Bone marrow aspirate smear; field centered on one cell — 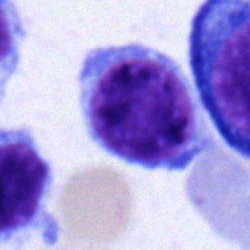

Lymphocyte.